Bone marrow aspirate smear; brightfield microscopy, 40× oil immersion.
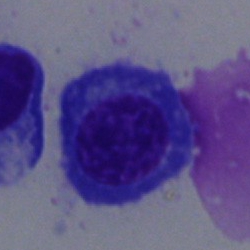

Morphology consistent with an erythroblast.